Bone marrow smear.
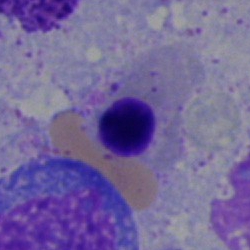 {"cell_type": "normoblast", "lineage": "erythroid"}